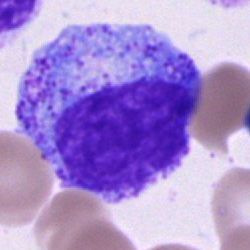 Bone marrow aspirate smear, cell at the center — promyelocyte.